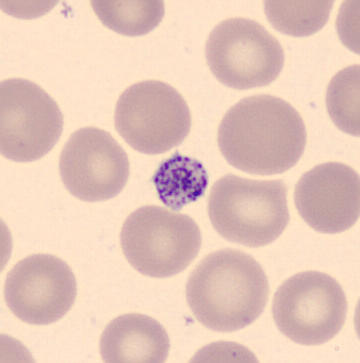Morphology — platelet.